40× objective, oil immersion. Field centered on one cell. Bone marrow aspirate smear — 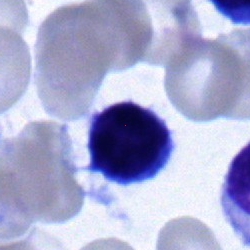 Morphology → lymphocyte.